Bone marrow aspirate smear · 250 by 250 pixels · 40× objective, oil immersion — 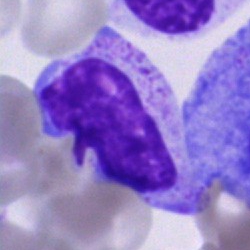 Q: What is the morphological classification of this cell?
A: An unidentifiable cell.